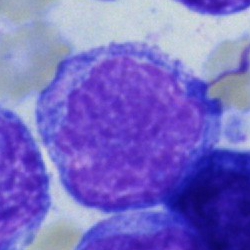
Specimen: bone marrow aspirate smear.
Cell type: blast.